Bone marrow smear
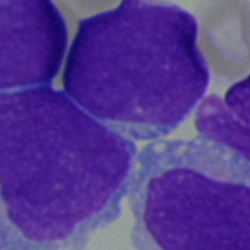

Classification: blast.